Bone marrow smear: 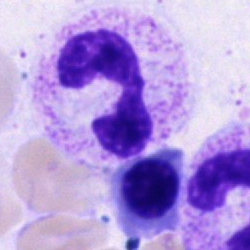 Showing a segmented neutrophil.